Bone marrow smear: 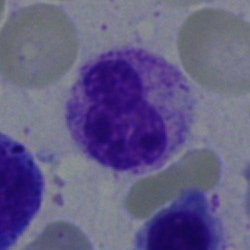
Specimen: bone marrow smear.
Cell type: segmented neutrophil.